250 by 250 pixels · bone marrow smear · cell of interest centered in the field:
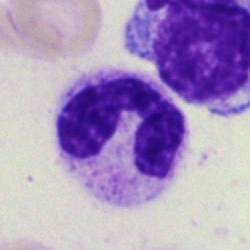
Morphological class — polymorphonuclear neutrophil.